Bone marrow smear: 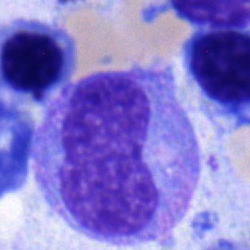Impression — metamyelocyte.